Bone marrow smear — 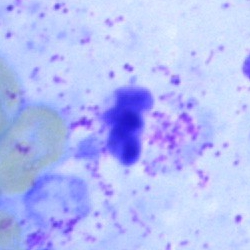

Specimen: bone marrow smear.
Classification: artifact.